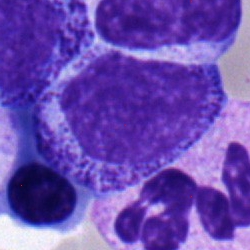Impression — myelocyte.